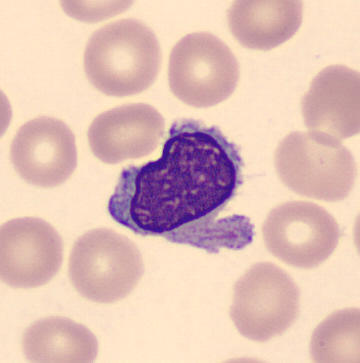
Classification — lymphocyte.

Image size 360×363; peripheral blood film; CellaVision DM96.